Bone marrow smear · May-Grünwald-Giemsa stain — 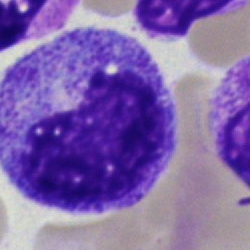

Morphological class = metamyelocyte.